Pappenheim-stained; bone marrow smear:
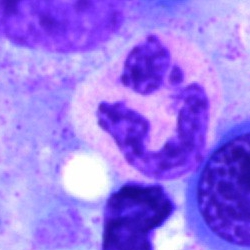
Morphology → neutrophil (segmented).